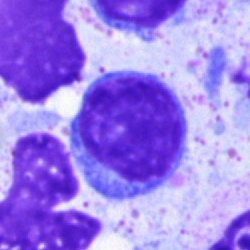 Morphological class — lymphocyte.